Bone marrow aspirate smear. Single-cell crop
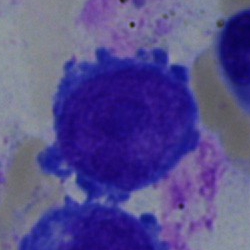Q: What cell is this?
A: Blast.